May-Grünwald-Giemsa/Pappenheim stain · bone marrow aspirate smear — 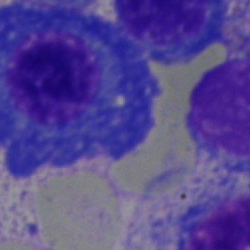
A plasma cell.